Bone marrow aspirate smear
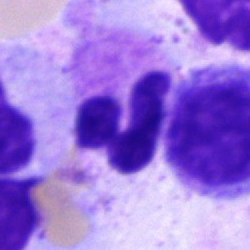Classification: neutrophil (segmented).